May-Grünwald-Giemsa/Pappenheim stain · field centered on one cell · bone marrow aspirate smear
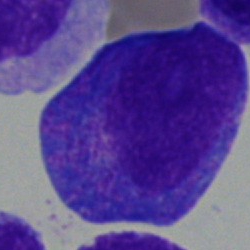Classification: progranulocyte.